Romanowsky stain. 100× oil immersion. Peripheral blood film.
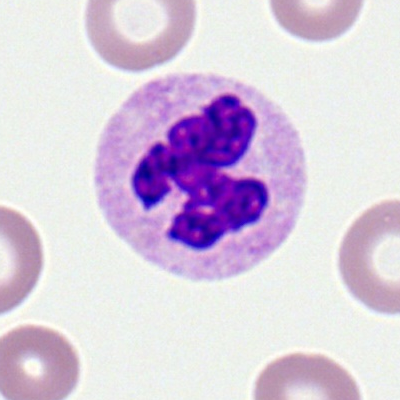

The cell type is polymorphonuclear neutrophil.